Single-cell crop. 250×250. Bone marrow aspirate smear
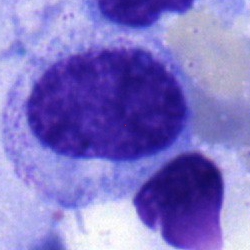Q: What is the morphological classification of this cell?
A: It is a metamyelocyte.